Peripheral blood smear
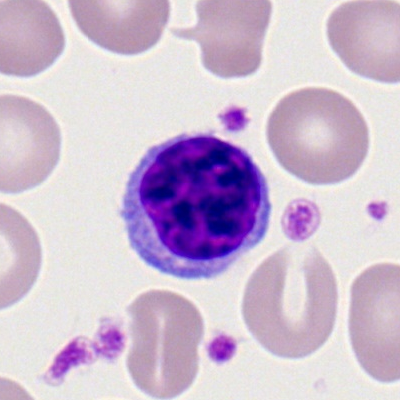

Cell — lymphocyte.